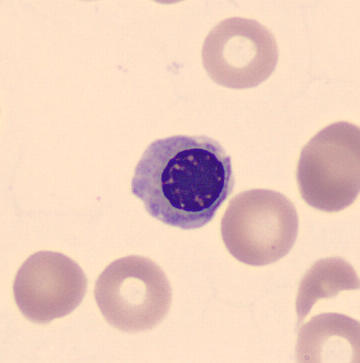

A nucleated red cell.
Acquisition: Peripheral blood smear.